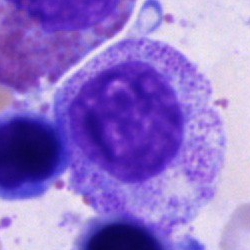

Morphology — promyelocyte.